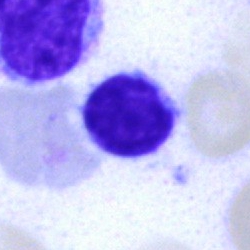
Impression — lymphocyte.